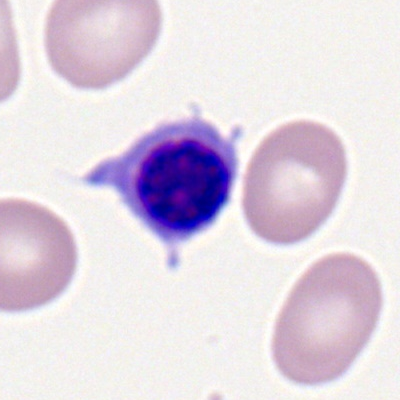

Showing a lymphocyte.